Bone marrow aspirate smear. MGG-stained. Single-cell crop: 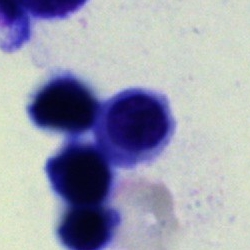
Impression → artefact.